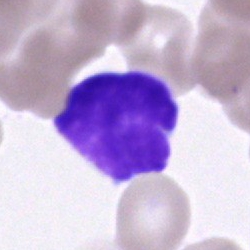

Classification = lymphocyte.